Bone marrow aspirate smear · 250×250 px · field centered on one cell
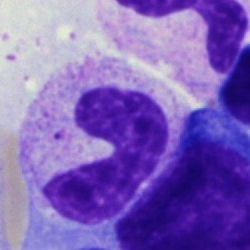 Cell type — stab cell.